100× oil immersion, 14.14 px/µm. Peripheral blood film
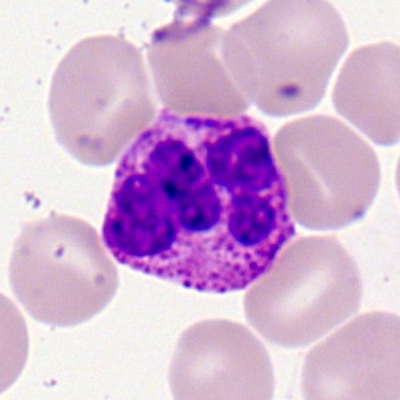 Morphology — basophil.